Peripheral blood smear
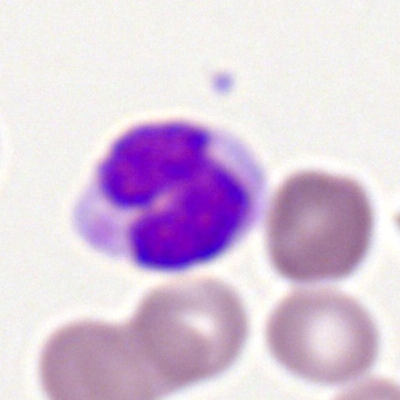 Polymorphonuclear neutrophil.